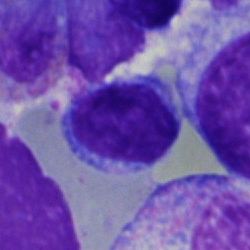Morphological class: lymphocyte.